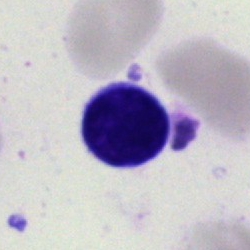

{"cell_type": "artifact"}